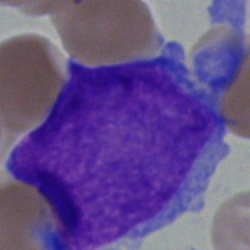 Q: What cell is this?
A: A blast cell.